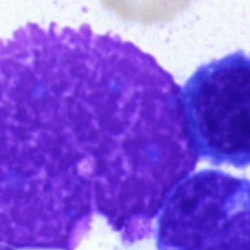Bone marrow aspirate smear, cell at the center — artifact.